Bone marrow aspirate smear: 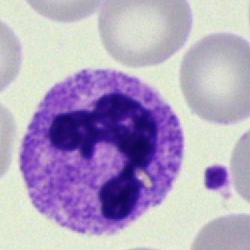

Q: Identify the cell.
A: A neutrophil (segmented).